Bone marrow smear — 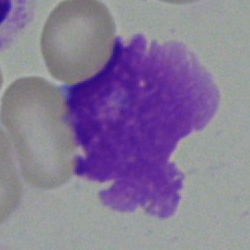
Impression → neutrophil (segmented).